MGG-stained. Bone marrow smear. Image size 250×250:
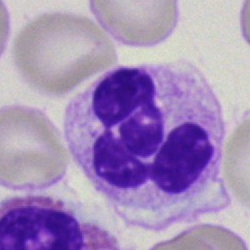Morphology → neutrophil (segmented).